Single-cell crop; bone marrow smear; brightfield microscopy, 40× oil immersion — 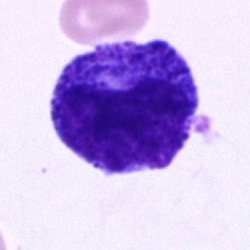Impression — progranulocyte.